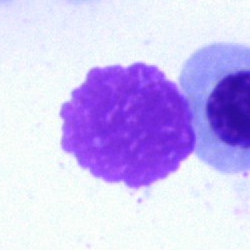

Q: What is shown here?
A: Artefact.